Brightfield, 40× oil-immersion objective; bone marrow smear
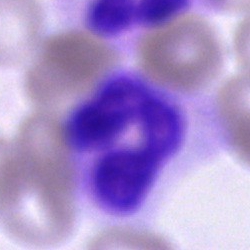 {"cell_type": "unidentifiable cell"}